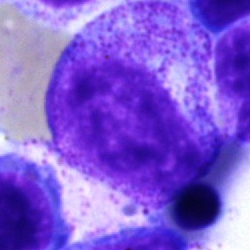 {"cell_type": "myelocyte", "lineage": "myeloid"}